Bone marrow aspirate smear
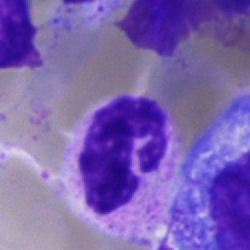
Cell type = polymorphonuclear neutrophil.